Bone marrow smear: 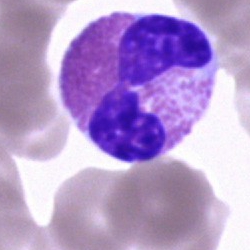
Q: Which cell type is shown here?
A: This is an eosinophilic granulocyte.